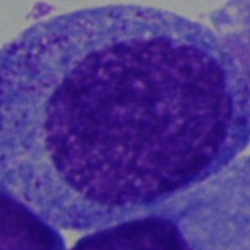 Cell = progranulocyte.